Bone marrow smear:
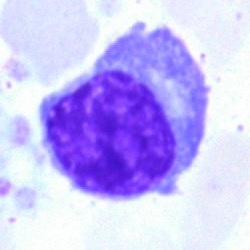
Specimen: bone marrow aspirate smear.
Cell: lymphocyte.